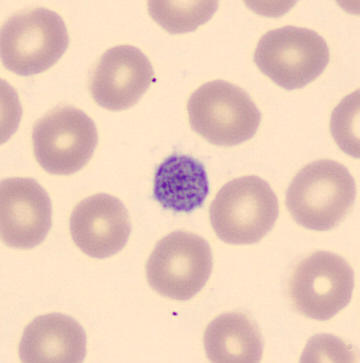

Impression — platelet. Acquisition: MGG-stained; peripheral blood film; 360×363 px.